Peripheral blood smear.
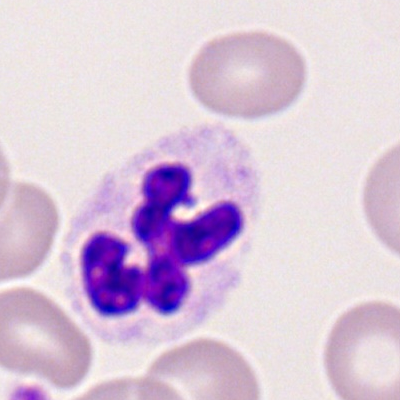 {"cell_type": "neutrophil (segmented)"}